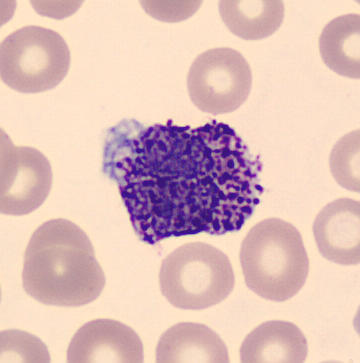
Q: What is shown here?
A: Basophilic granulocyte. May Grünwald-Giemsa stain · CellaVision DM96 · peripheral blood smear.